Field centered on one cell · bone marrow smear · 250×250 px — 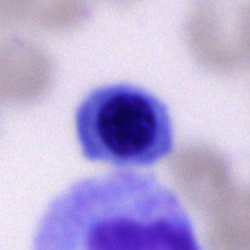 {"cell_type": "nucleated red cell", "lineage": "erythroid"}